Bone marrow aspirate smear
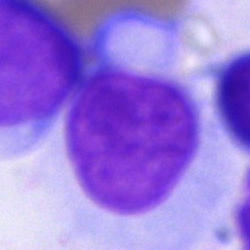
An unidentifiable cell.